Bone marrow smear: 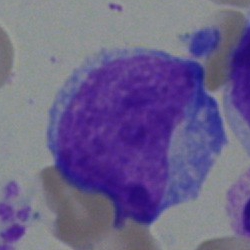
This is a blast.